Field centered on one cell · bone marrow aspirate smear.
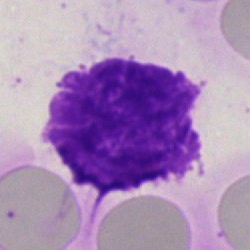Specimen: bone marrow aspirate smear.
Morphological class: artifact.